Bone marrow smear
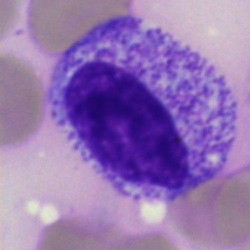 Q: Identify the cell.
A: A myelocyte.